Bone marrow smear — 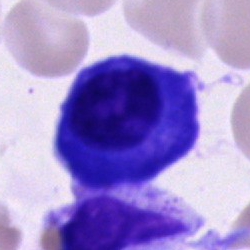A plasmacyte.